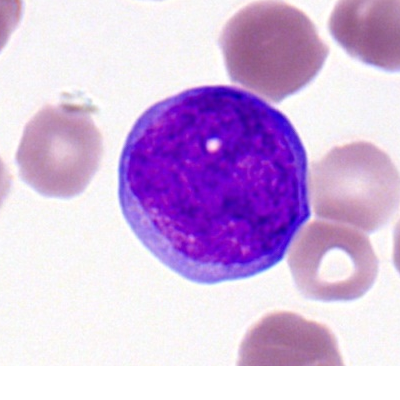Classification — myeloid blast.